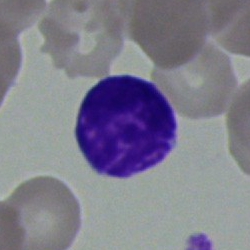

Bone marrow smear showing a lymphocyte.